Bone marrow smear: 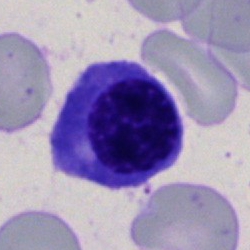

A nucleated red blood cell.